Single-cell crop. Bone marrow aspirate smear:
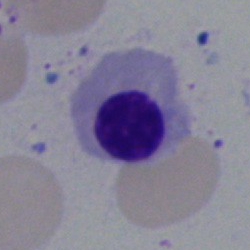 Cell: erythroblast.